40× objective, oil immersion; bone marrow aspirate smear: 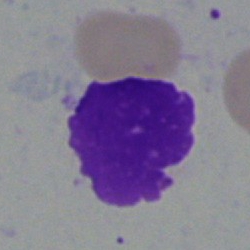

Morphological class = artifact.